Bone marrow aspirate smear
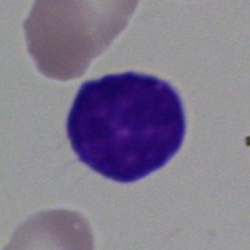
The cell type is blast.